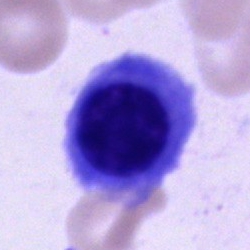Specimen: bone marrow smear.
Cell: nucleated red blood cell.